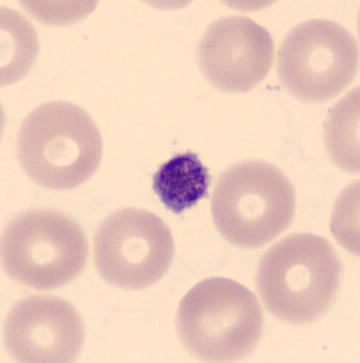

Specimen: peripheral blood film.
Classification: platelet (thrombocyte). Acquisition: 360×363 · MGG stain.